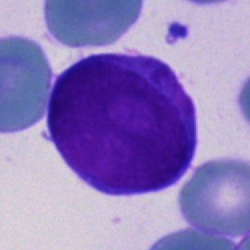

Single-cell crop from a bone marrow smear: blast.